Bone marrow aspirate smear
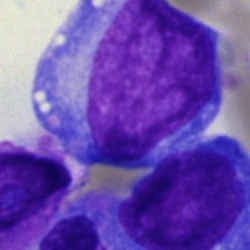

A blast.